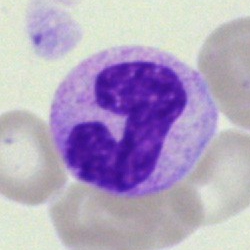 Bone marrow smear showing a neutrophil (segmented).